MGG-stained; bone marrow smear:
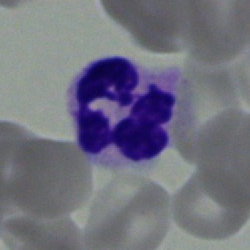

The cell shown is a neutrophil (segmented).